Bone marrow smear. 250 by 250 pixels: 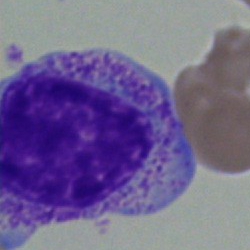
Morphology consistent with a promyelocyte.